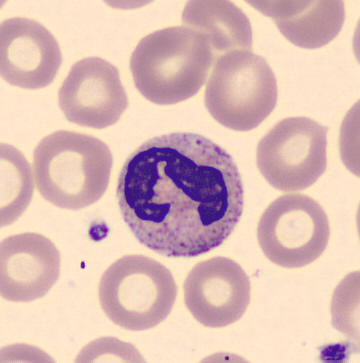

Specimen: peripheral blood smear.
Morphological class: segmented neutrophil.
Lineage: myeloid.